Field centered on one cell. Bone marrow aspirate smear — 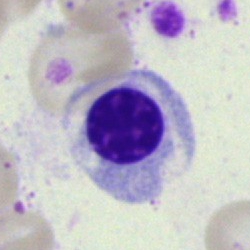
Q: Which cell type is shown here?
A: This is a normoblast.